Bone marrow smear; single-cell crop; 250×250 px:
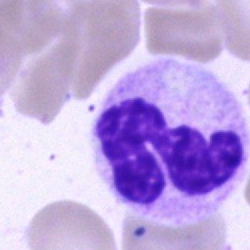

This is a segmented neutrophil.